Bone marrow smear: 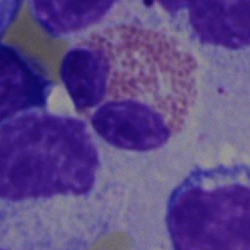 Morphology — eosinophil.